Bone marrow smear
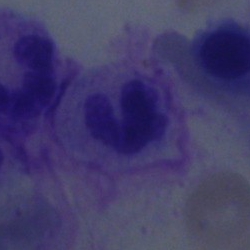
Q: What type of cell is this?
A: It is a neutrophil (segmented).